100× objective, oil immersion; peripheral blood smear; Romanowsky-stained
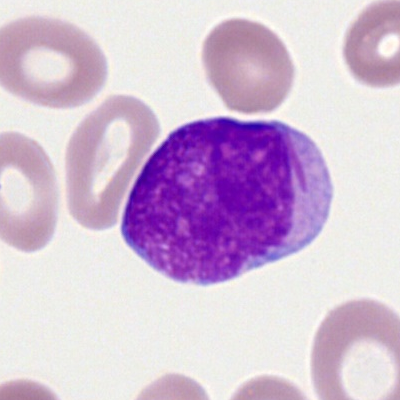

Morphology consistent with a myeloid blast.